Peripheral blood film
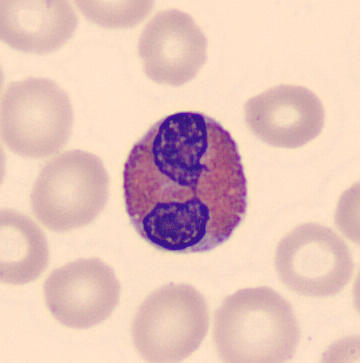Morphology → eosinophil.